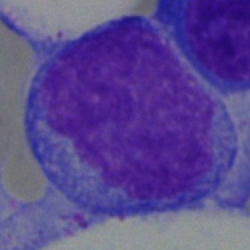Morphology — blast cell.